Cropped around one cell · bone marrow smear:
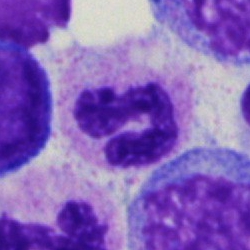Morphological class = polymorphonuclear neutrophil.